Bone marrow smear
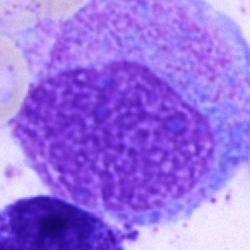

Morphology consistent with an artifact.